Bone marrow smear · Pappenheim-stained.
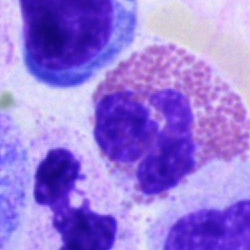Specimen: bone marrow smear.
Classification: eosinophil.